Pappenheim-stained. Bone marrow smear: 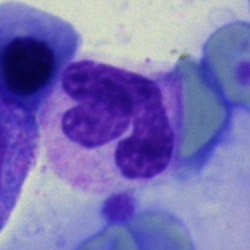 Segmented neutrophil.